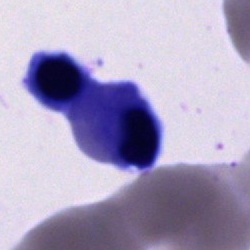Bone marrow aspirate smear, cell at the center — unidentifiable cell.